Bone marrow smear
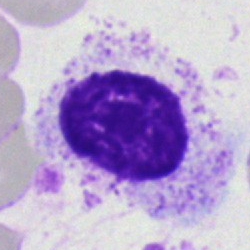
This is an artifact.